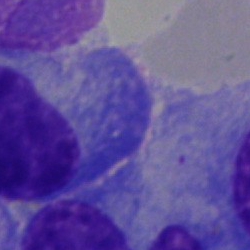
The cell is plasma cell.